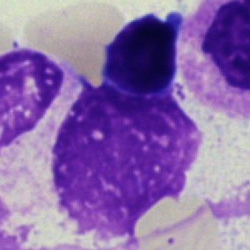Showing an artefact.